Peripheral blood smear:
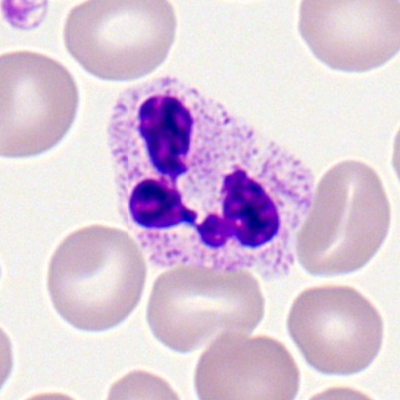Cell at the center identified as a polymorphonuclear neutrophil.